40× oil immersion. Bone marrow aspirate smear: 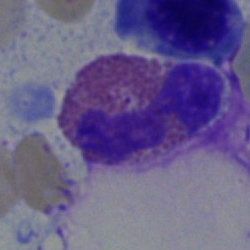
Morphological class — eosinophilic granulocyte.